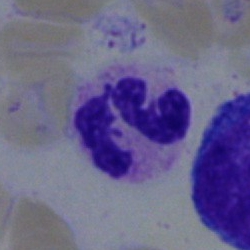
Showing a polymorphonuclear neutrophil.